Bone marrow smear — 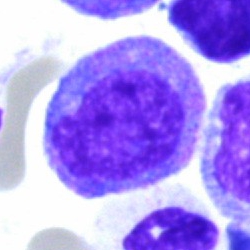Myelocyte.